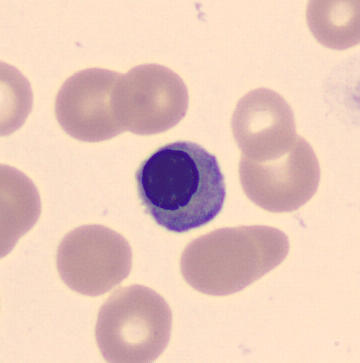The classification is erythroblast.